Bone marrow smear; brightfield, 40× oil-immersion objective; 250×250 px.
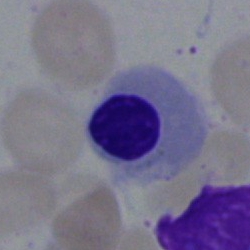

Classification: normoblast.